Brightfield microscopy, 40× oil immersion · bone marrow aspirate smear:
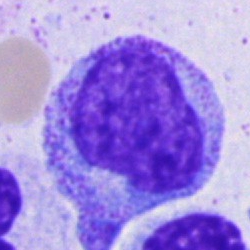
Specimen: bone marrow smear.
Morphological class: progranulocyte.